Brightfield, 40× oil-immersion objective; 250 by 250 pixels; bone marrow smear — 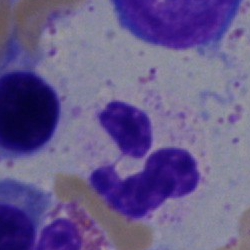Neutrophil (segmented).